Bone marrow aspirate smear
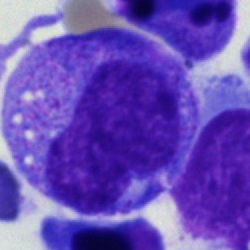 The cell shown is a progranulocyte.